Peripheral blood smear: 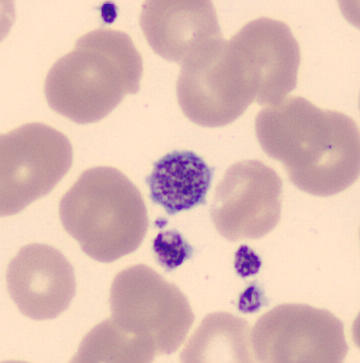

Identified as a platelet (thrombocyte).